Bone marrow smear; single-cell crop: 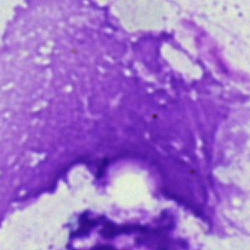

An artefact.